Bone marrow smear
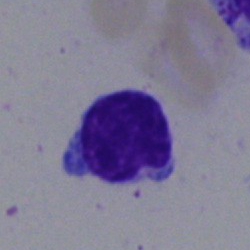 The cell is lymphocyte.